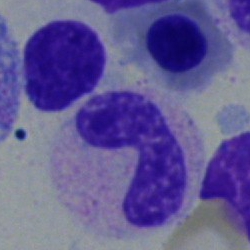
Q: What type of cell is this?
A: This is a neutrophil (band).